250×250 px · bone marrow aspirate smear
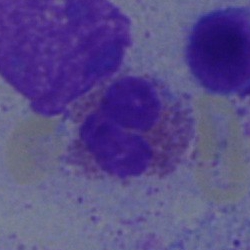Cell type — eosinophil.